Bone marrow smear. Field centered on one cell. MGG-stained: 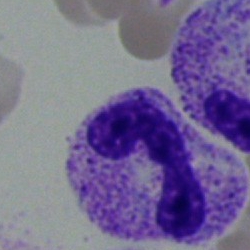A stab cell.